Bone marrow aspirate smear.
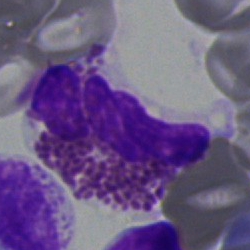 Q: What type of cell is this?
A: It is an eosinophil.